Peripheral blood smear: 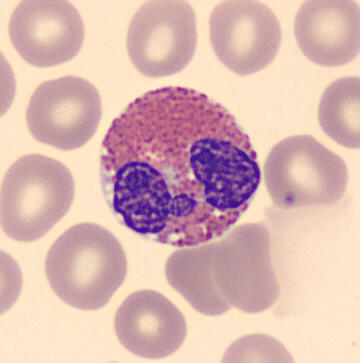 Eosinophilic granulocyte.